Bone marrow smear
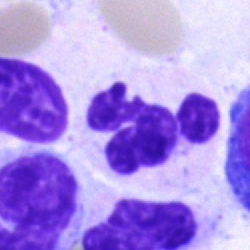

{"cell_type": "neutrophil (segmented)"}